Pappenheim-stained; bone marrow aspirate smear — 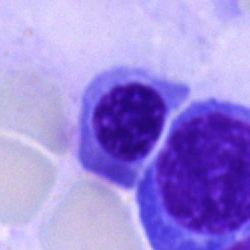

Cell at the center identified as an erythroblast.